Bone marrow aspirate smear — 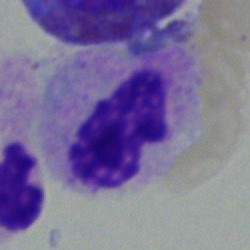

Morphology → segmented neutrophil.